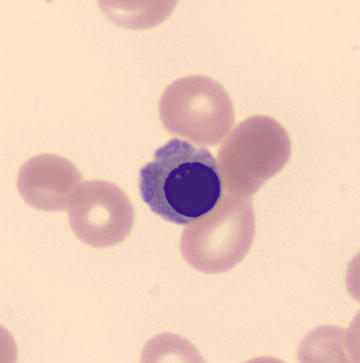 This is a normoblast.
Acquisition: Peripheral blood film.